Bone marrow aspirate smear — 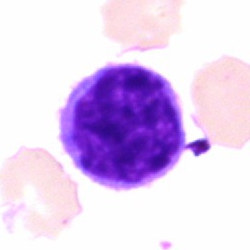

Lymphocyte.